Bone marrow smear
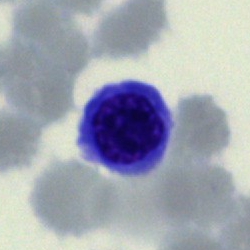Specimen: bone marrow aspirate smear.
Classification: nucleated red cell.
Lineage: erythroid.